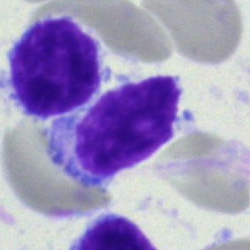
Q: Identify the cell.
A: This is a lymphocyte.